Image size 250×250; brightfield microscopy, 40× oil immersion; bone marrow aspirate smear
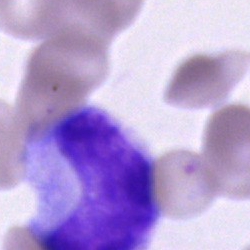This is an unidentifiable cell.